Bone marrow aspirate smear — 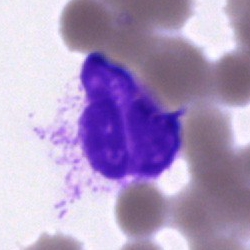Morphological class — artefact.